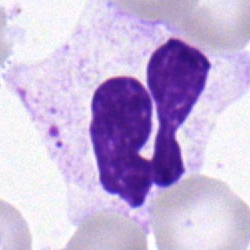

Impression → neutrophil (segmented).